Bone marrow smear:
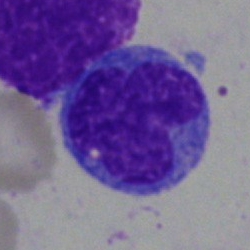 Morphology consistent with a blast.